MGG-stained; bone marrow aspirate smear; brightfield, 40× oil-immersion objective: 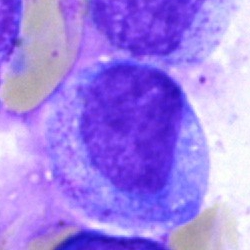Morphology → promyelocyte.